Peripheral blood film: 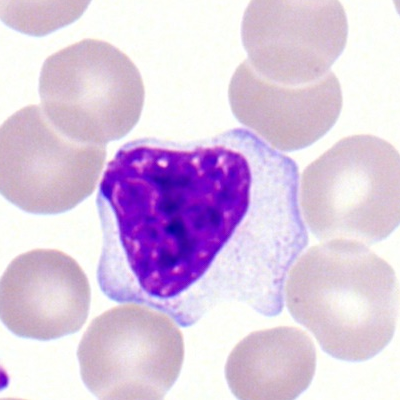The cell shown is a typical lymphocyte.